250 by 250 pixels; Pappenheim-stained; bone marrow smear: 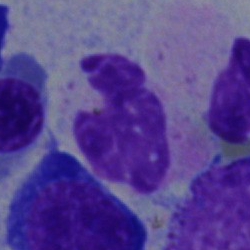Cell at the center identified as a band neutrophil.